Field centered on one cell; bone marrow aspirate smear.
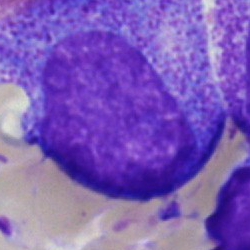
Specimen: bone marrow smear.
Morphological class: promyelocyte.
Lineage: myeloid.